250×250 · brightfield microscopy, 40× oil immersion · bone marrow smear — 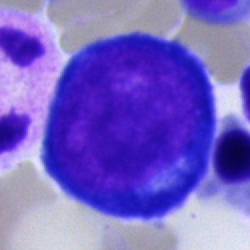 Morphology consistent with a proerythroblast.